Bone marrow smear.
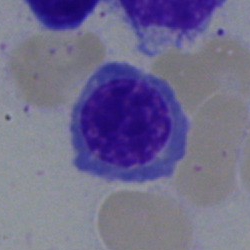

The cell type is nucleated red cell.